Bone marrow smear: 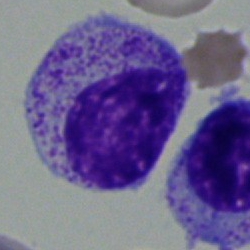
{"cell_type": "myelocyte"}